Brightfield microscopy, 40× oil immersion. Bone marrow smear. Cropped around one cell: 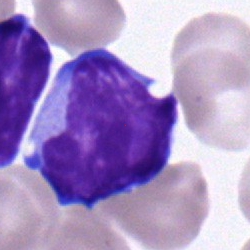
Morphology consistent with a lymphocyte.